Bone marrow aspirate smear: 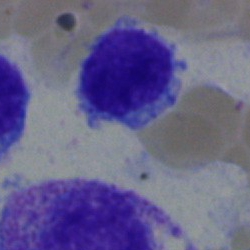 A lymphocyte.